400 by 400 pixels; peripheral blood smear; single-cell crop.
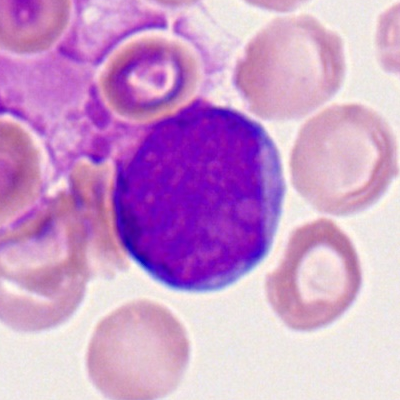
A myeloid blast.